Bone marrow smear · 250×250 · cell of interest centered in the field
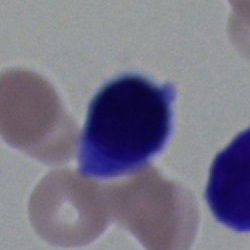 The cell shown is a lymphocyte.